Bone marrow smear. May-Grünwald-Giemsa stain. Brightfield microscopy, 40× oil immersion
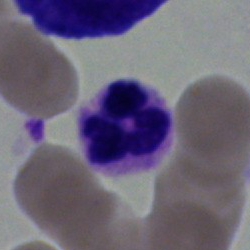

Cell at the center identified as a polymorphonuclear neutrophil.